Bone marrow aspirate smear · cell of interest centered in the field:
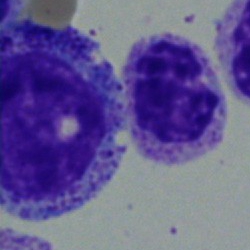

Q: What is the morphological classification of this cell?
A: This is a segmented neutrophil.